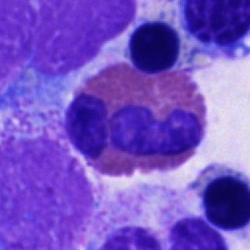
Cell = eosinophil.